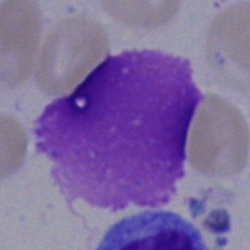
Bone marrow aspirate smear, cell at the center — artifact.